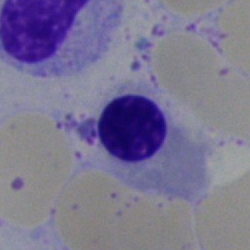 Morphological class — nucleated red blood cell.